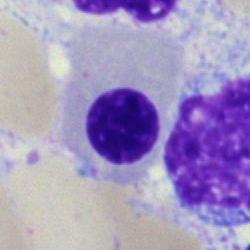Specimen: bone marrow aspirate smear.
Morphological class: normoblast.
Lineage: erythroid.